Field centered on one cell; bone marrow aspirate smear; 250×250:
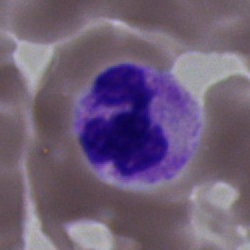

Q: What cell is this?
A: This is a segmented neutrophil.